Bone marrow smear; field centered on one cell; 40× oil immersion — 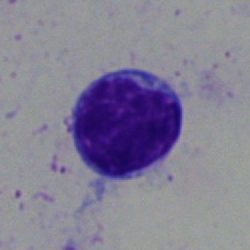 Morphological class = lymphocyte.